Bone marrow aspirate smear; field centered on one cell — 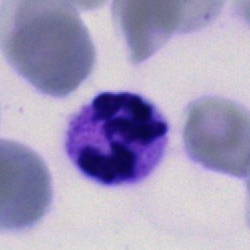Segmented neutrophil.